May-Grünwald-Giemsa stain; bone marrow smear
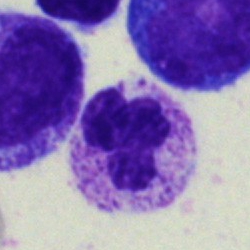The classification is segmented neutrophil.